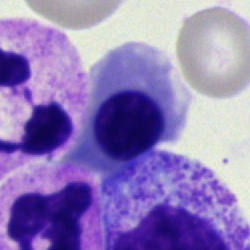Q: Which cell type is shown here?
A: Normoblast.